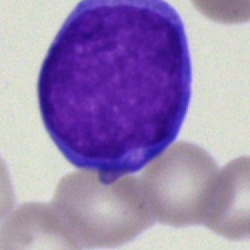Classification — blast.